Bone marrow smear
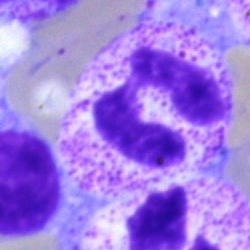

Q: What is shown here?
A: A polymorphonuclear neutrophil.